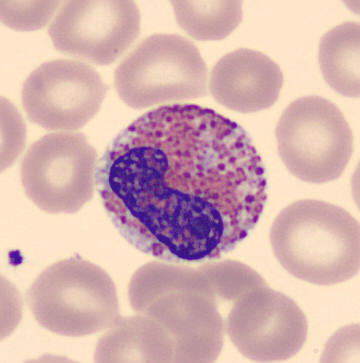

Classification — eosinophilic granulocyte.